Bone marrow smear: 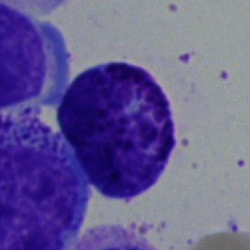

Q: What type of cell is this?
A: This is a basophil.